May-Grünwald-Giemsa stain · 250×250 px · bone marrow aspirate smear — 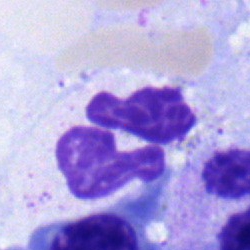 The cell is segmented neutrophil.